Field centered on one cell · 250×250 · bone marrow aspirate smear: 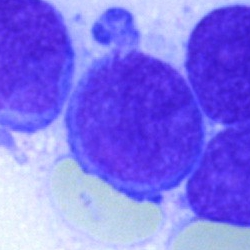

Specimen: bone marrow smear.
Cell: blast.